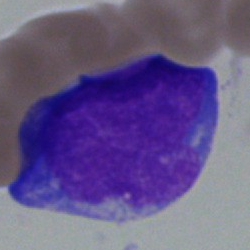 A blast.